Bone marrow aspirate smear — 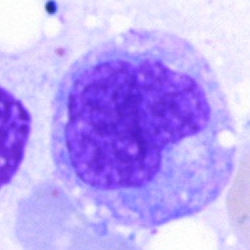
The cell shown is a monocyte.